Pappenheim-stained · bone marrow smear: 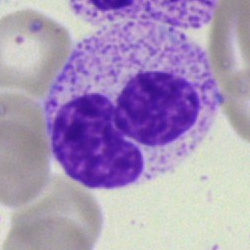Specimen: bone marrow aspirate smear.
Morphological class: polymorphonuclear neutrophil.
Lineage: myeloid.